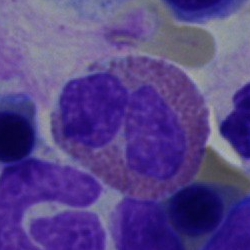
Classification — eosinophilic granulocyte.